Bone marrow smear.
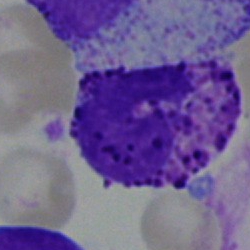

Impression — monocyte.